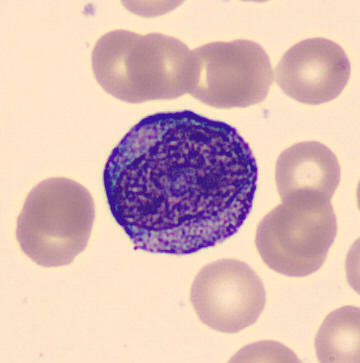

Acquisition: Peripheral blood smear; MGG-stained.
The morphological class is promyelocyte.